Cropped around one cell; bone marrow aspirate smear; 250×250 px: 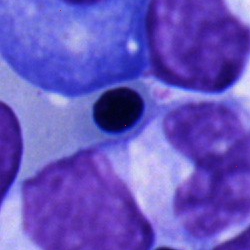
Nucleated red blood cell.